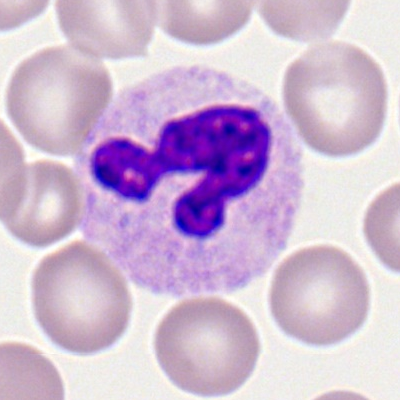

The cell shown is a neutrophil (segmented).